Bone marrow aspirate smear.
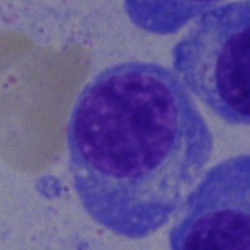Showing a plasma cell.